Peripheral blood smear — 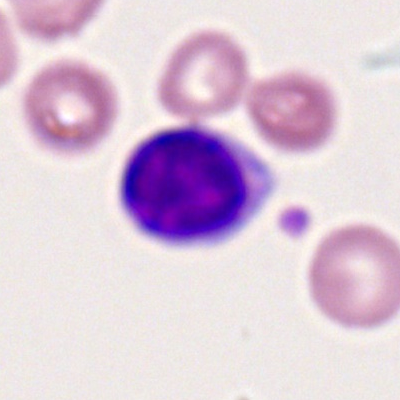
This is a typical lymphocyte.